Bone marrow smear — 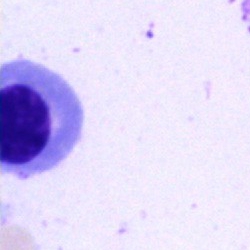

Morphology consistent with a nucleated red cell.